Brightfield, 40× oil-immersion objective · bone marrow smear · 250×250
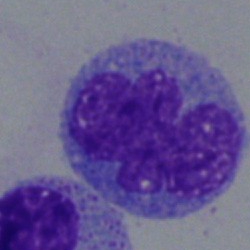Q: Which cell type is shown here?
A: This is a monocyte.